May-Grünwald-Giemsa stain; bone marrow aspirate smear; 40× oil immersion — 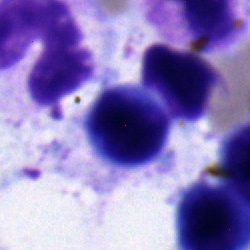
Cell — erythroblast.